Bone marrow smear.
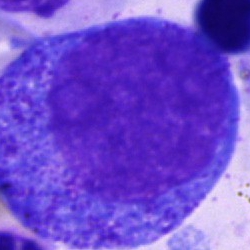The cell type is progranulocyte.